Bone marrow smear — 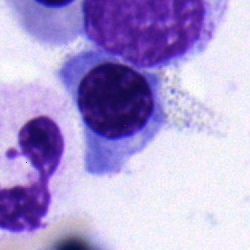

Morphology consistent with a nucleated red cell.